Bone marrow aspirate smear; 250×250:
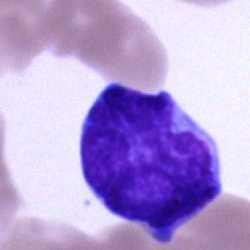The morphological class is blast.